Bone marrow aspirate smear — 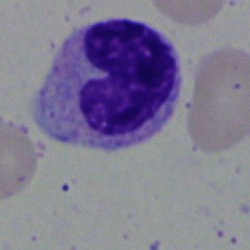
Classification = metamyelocyte.